Bone marrow smear; Pappenheim-stained
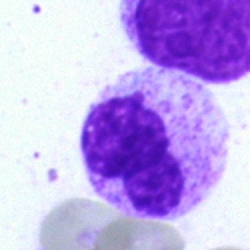
Q: What is shown here?
A: A band neutrophil.